Bone marrow aspirate smear: 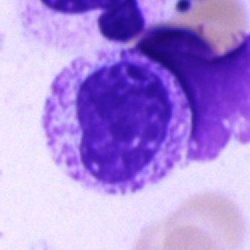 Q: Which cell type is shown here?
A: This is a myelocyte.